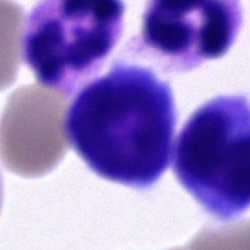

Q: What is the morphological classification of this cell?
A: It is an unidentifiable cell.